40× objective, oil immersion. Bone marrow aspirate smear:
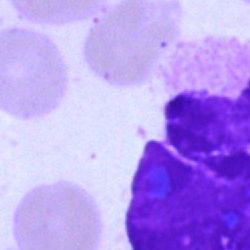{"cell_type": "artifact"}